250 by 250 pixels; bone marrow smear; May-Grünwald-Giemsa/Pappenheim stain.
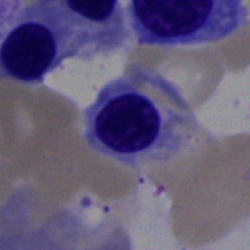

Q: What is the morphological classification of this cell?
A: Nucleated red blood cell.